Peripheral blood film
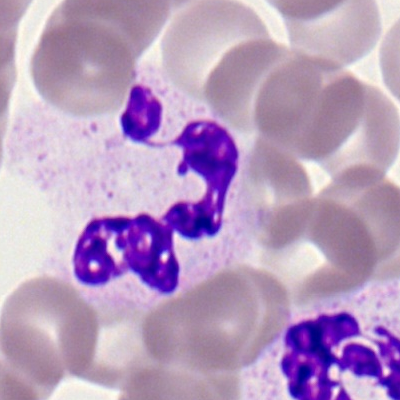Showing a neutrophil (segmented).